Bone marrow aspirate smear: 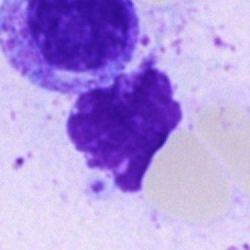Classification = artifact.